Bone marrow smear.
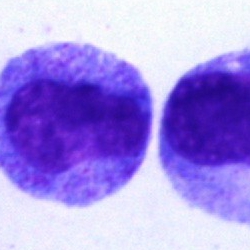
This is a progranulocyte.